Bone marrow aspirate smear:
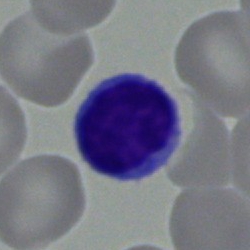
Q: Identify the cell.
A: It is a lymphocyte.